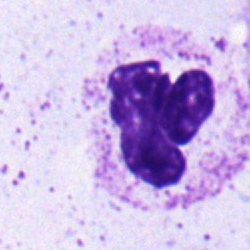

Q: What type of cell is this?
A: This is a neutrophil (segmented).